Single-cell crop · 250 by 250 pixels · bone marrow aspirate smear
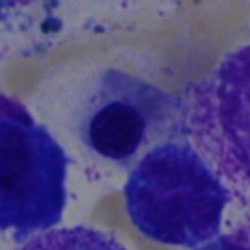
Showing a nucleated red blood cell.